Bone marrow aspirate smear — 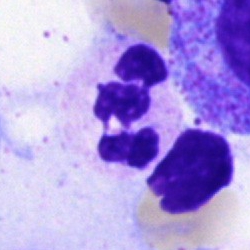
Specimen: bone marrow smear.
Cell type: polymorphonuclear neutrophil.
Lineage: myeloid.